Cell of interest centered in the field. Bone marrow smear:
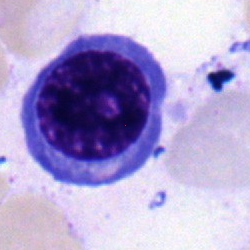Q: What is shown here?
A: Plasmacyte.